Bone marrow smear:
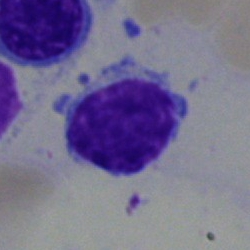 Specimen: bone marrow aspirate smear.
Morphological class: lymphocyte.
Lineage: lymphoid.